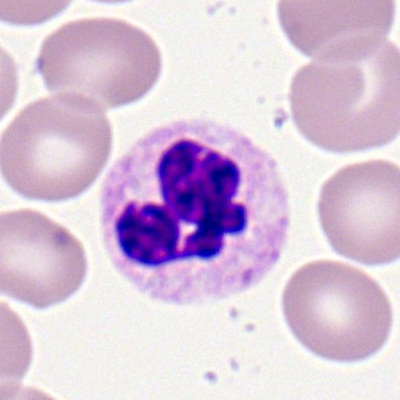
Cell at the center identified as a neutrophil (segmented).